Bone marrow smear — 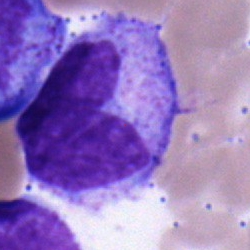A monocyte.